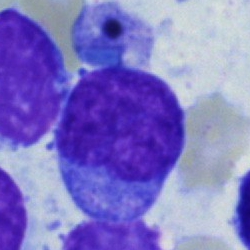 Morphology — blast.